Peripheral blood smear: 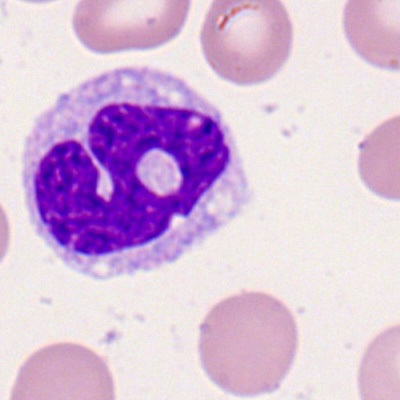

Q: What is shown here?
A: Monocyte.